Bone marrow aspirate smear.
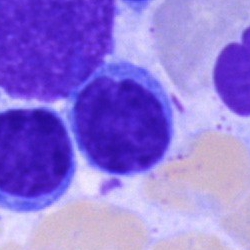Q: Which cell type is shown here?
A: Lymphocyte.